Bone marrow aspirate smear — 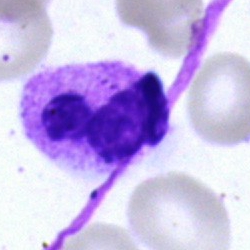

Cell at the center identified as a polymorphonuclear neutrophil.